250×250 px; bone marrow aspirate smear; 40× oil immersion:
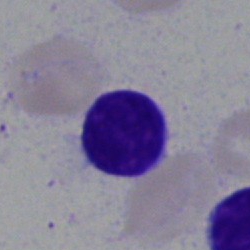 Q: What is shown here?
A: Lymphocyte.